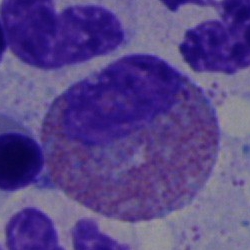 Cell = eosinophilic granulocyte.